May-Grünwald-Giemsa stain. Bone marrow smear
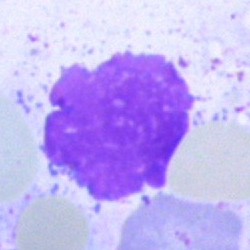
Morphology → artifact.